Bone marrow smear:
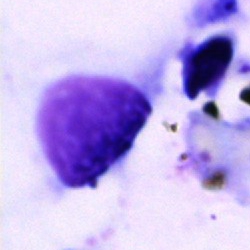 Cell: artifact.